Bone marrow smear; MGG-stained — 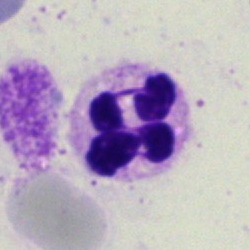Neutrophil (segmented).